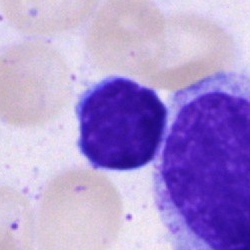 Specimen: bone marrow smear.
Morphological class: lymphocyte.